Image size 250×250; bone marrow aspirate smear — 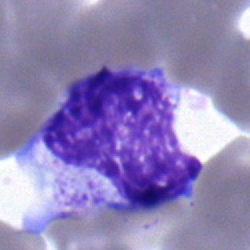
Classification: metamyelocyte.